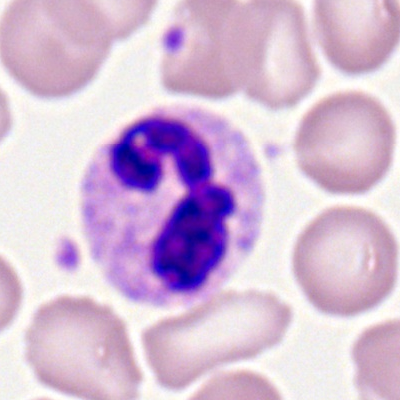 Cell = neutrophil (segmented).